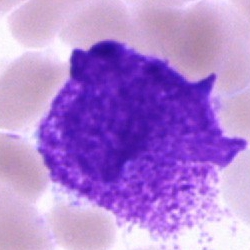

Impression — artefact.